Bone marrow smear · 40× oil immersion.
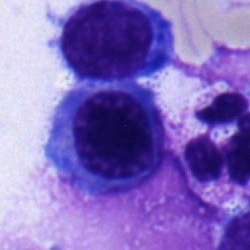

Cell = normoblast.